Bone marrow smear
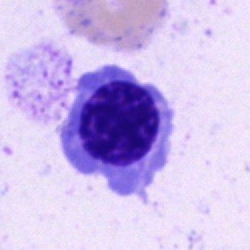This is a nucleated red blood cell.